Bone marrow smear; 40× oil immersion; 250 by 250 pixels:
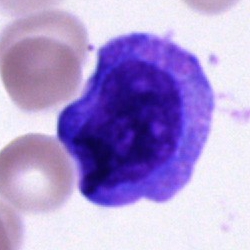 Showing an unidentifiable cell.